May-Grünwald-Giemsa/Pappenheim stain · 250 by 250 pixels · bone marrow aspirate smear.
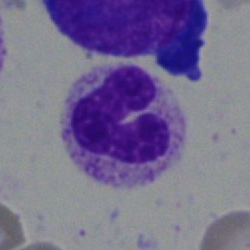The morphological class is stab cell.